Bone marrow aspirate smear: 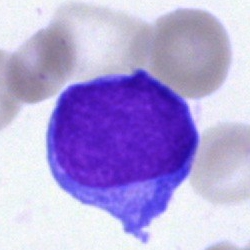

Classification = blast cell.